Cell of interest centered in the field; bone marrow smear: 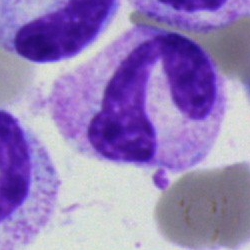A segmented neutrophil.